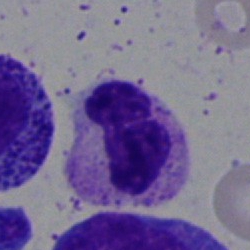Neutrophil (segmented).